250 by 250 pixels · bone marrow smear · May-Grünwald-Giemsa stain.
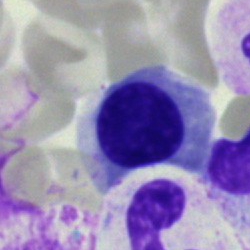
This is a nucleated red blood cell.